Bone marrow aspirate smear · 40× oil immersion: 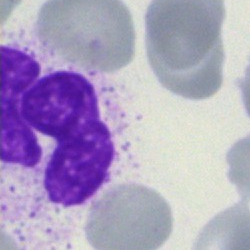

Morphology consistent with a neutrophil (segmented).